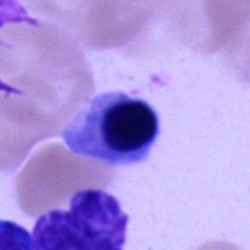 Q: What cell is this?
A: It is a nucleated red cell.